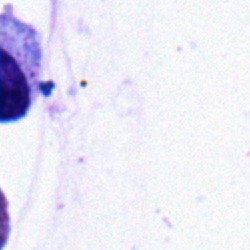Impression — myelocyte.